Field centered on one cell. Bone marrow smear: 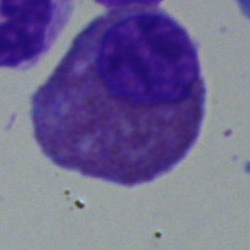
The classification is eosinophil.